Bone marrow smear: 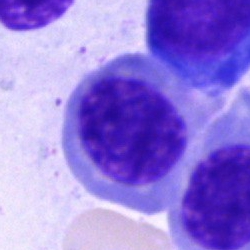 Q: What type of cell is this?
A: It is a nucleated red cell.